Bone marrow aspirate smear · single-cell crop:
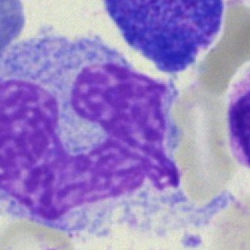

The cell is monocyte.